Peripheral blood film — 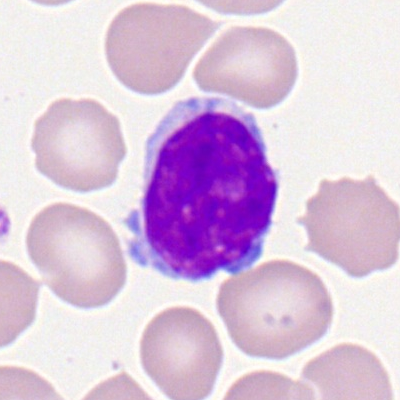This is a typical lymphocyte.